Bone marrow aspirate smear — 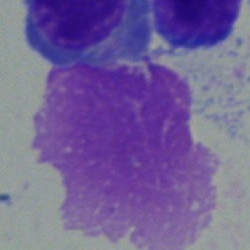 Q: What is shown here?
A: This is an artefact.